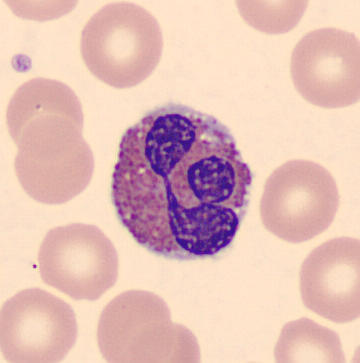
Cell = eosinophil.